Peripheral blood film.
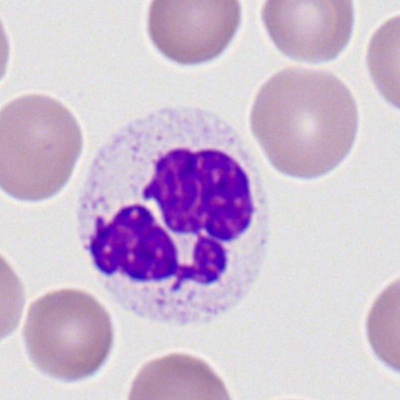

The morphological class is segmented neutrophil.